Bone marrow smear: 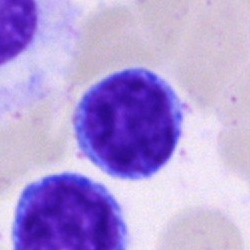 Q: What is shown here?
A: This is a lymphocyte.